Bone marrow aspirate smear; brightfield, 40× oil-immersion objective: 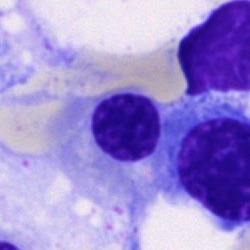
Q: What is shown here?
A: Nucleated red cell.